Bone marrow aspirate smear
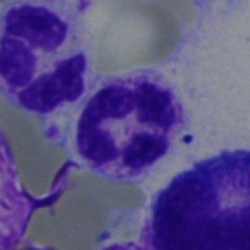
Q: What cell is this?
A: A neutrophil (segmented).